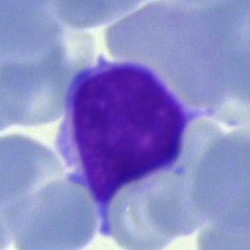
Single-cell crop from a bone marrow smear: lymphocyte.